Bone marrow aspirate smear. 250 by 250 pixels
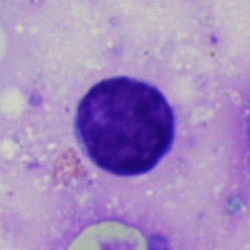

Morphological class — lymphocyte.